Bone marrow aspirate smear
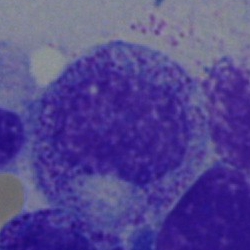
Morphological class — myelocyte.